Bone marrow aspirate smear. Field centered on one cell: 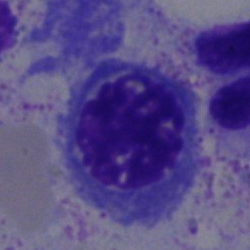
Specimen: bone marrow smear.
Classification: normoblast.